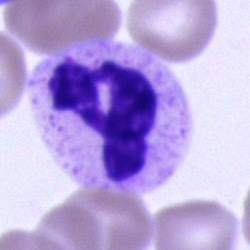 Classification: neutrophil (segmented).